Bone marrow smear:
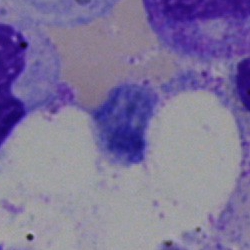Morphology consistent with an artifact.